Field centered on one cell. Bone marrow smear:
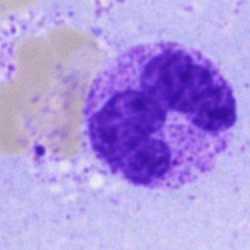The cell shown is a segmented neutrophil.